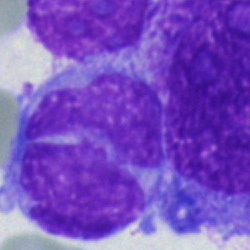Classification — blast.